Brightfield, 40× oil-immersion objective; bone marrow smear; May-Grünwald-Giemsa stain: 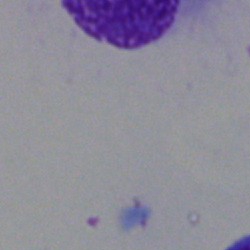Cell: artifact.